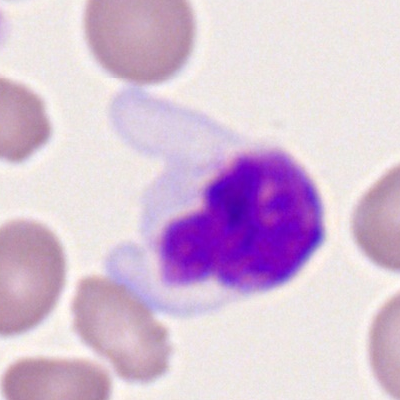Q: What is the morphological classification of this cell?
A: A lymphocyte.